Pappenheim-stained · bone marrow smear — 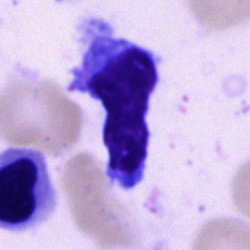 Showing a lymphocyte.